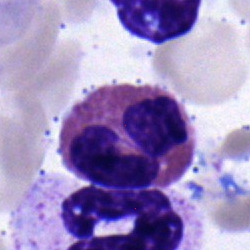

The cell type is eosinophil.